Peripheral blood film; 400×400 px.
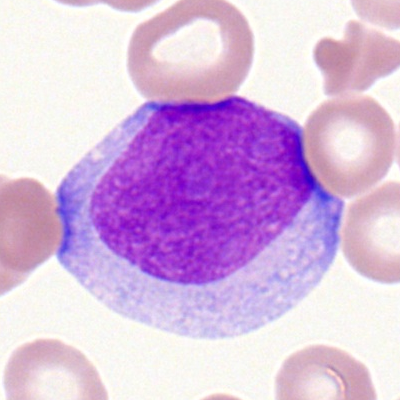 Morphological class: myeloid blast.